Cropped around one cell. Bone marrow smear
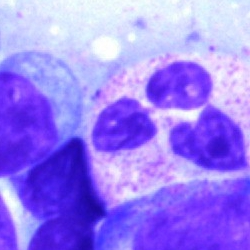Specimen: bone marrow aspirate smear.
Morphological class: polymorphonuclear neutrophil.